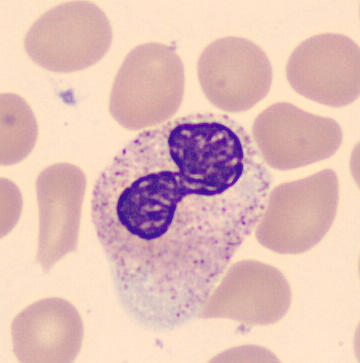Cell type = neutrophil (band).